Bone marrow smear — 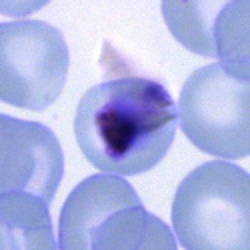 Specimen: bone marrow smear.
Cell type: artefact.